Peripheral blood smear. Romanowsky-stained
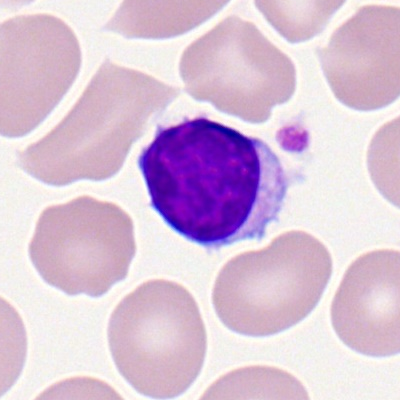A lymphocyte.